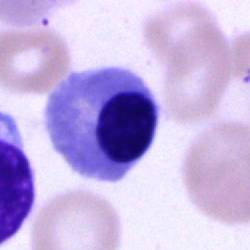 Specimen: bone marrow aspirate smear.
Morphological class: erythroblast.